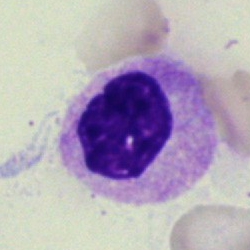

Specimen: bone marrow smear.
Cell: band-form neutrophil.
Lineage: myeloid.